Single-cell crop; bone marrow aspirate smear.
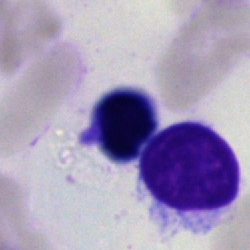Cell: lymphocyte.